Bone marrow aspirate smear.
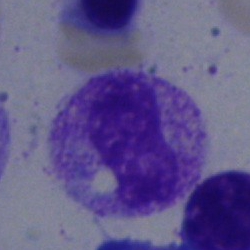 A metamyelocyte.